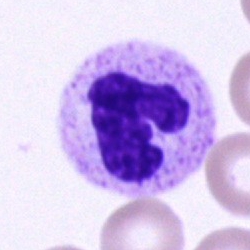
{"cell_type": "neutrophil (segmented)", "lineage": "myeloid"}